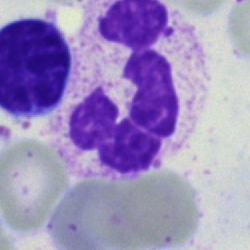 Polymorphonuclear neutrophil.